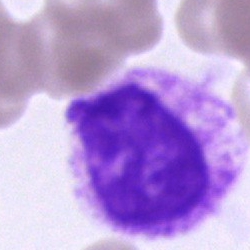

Morphology consistent with an artefact.